Bone marrow smear. May-Grünwald-Giemsa stain: 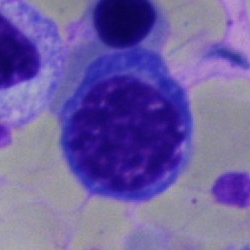Morphological class — normoblast.